Bone marrow smear: 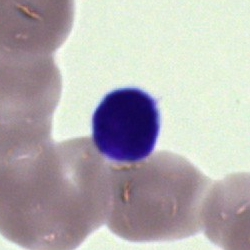An unidentifiable cell.